250×250 px · bone marrow smear:
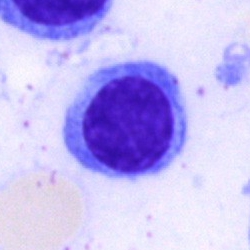Impression — lymphocyte.